Bone marrow aspirate smear.
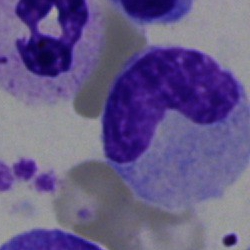

Q: Which cell type is shown here?
A: It is a neutrophil (band).